Bone marrow smear — 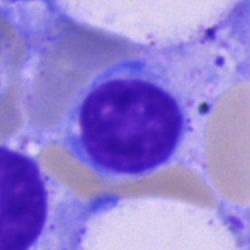

Q: What cell is this?
A: This is a lymphocyte.